Peripheral blood smear.
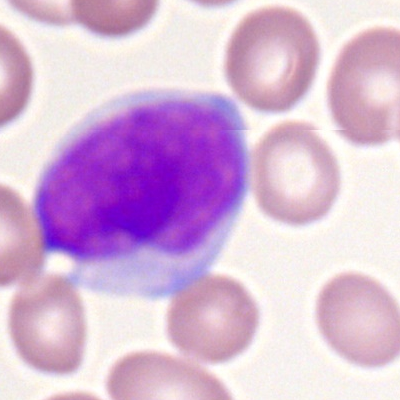

Myeloblast.